Bone marrow smear. Brightfield, 40× oil-immersion objective. 250×250 px
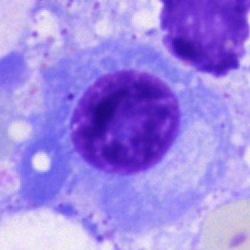Impression → plasma cell.